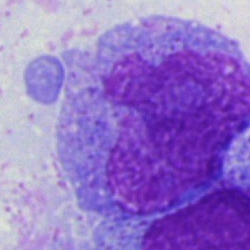 Cell type = monocyte.